Peripheral blood film. Romanowsky-stained:
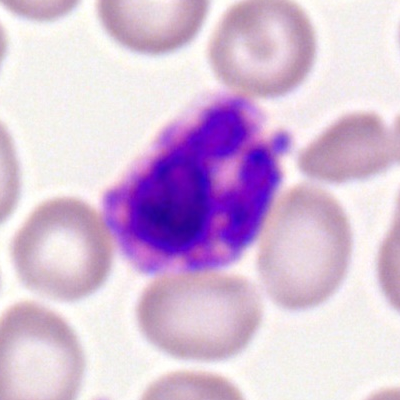
Morphology consistent with a basophil.